Peripheral blood smear
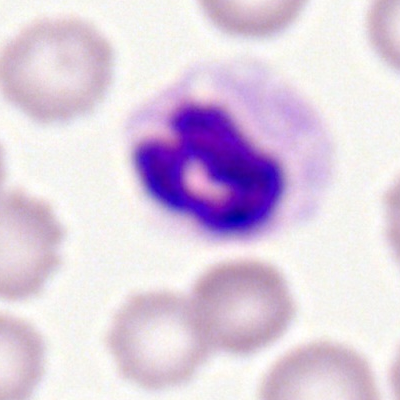

Specimen: peripheral blood film.
Cell type: polymorphonuclear neutrophil.